Bone marrow smear.
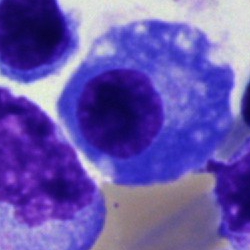 Showing a plasmacyte.